Bone marrow aspirate smear.
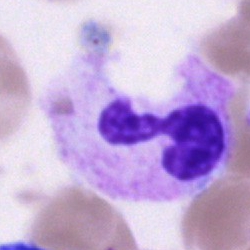
Morphology → segmented neutrophil.